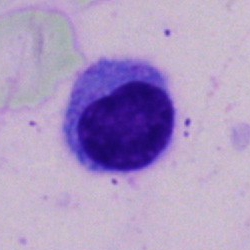Classification = lymphocyte.